Bone marrow aspirate smear:
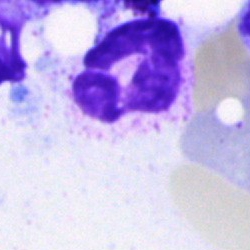Q: What is the morphological classification of this cell?
A: This is a segmented neutrophil.